Bone marrow smear:
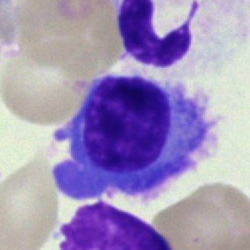 Impression → plasmacyte.